Peripheral blood smear.
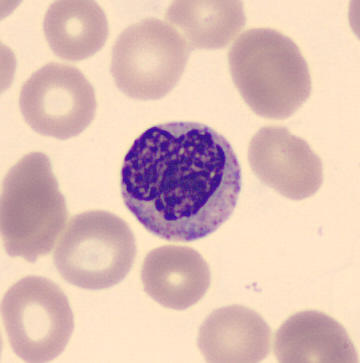 Metamyelocyte.